Bone marrow smear — 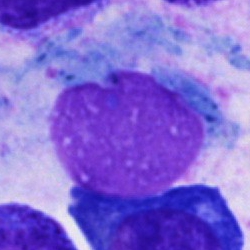
The cell shown is an artefact.